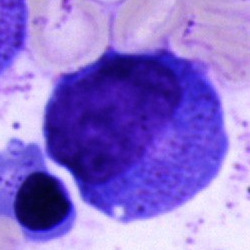
Q: What cell is this?
A: It is a progranulocyte.